Bone marrow aspirate smear; MGG-stained.
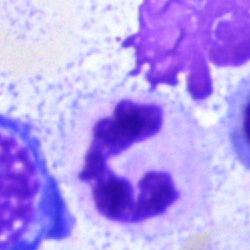

Showing a polymorphonuclear neutrophil.